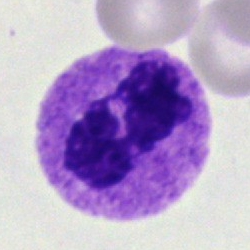

Specimen: bone marrow aspirate smear.
Cell type: segmented neutrophil.
Lineage: myeloid.